Bone marrow aspirate smear: 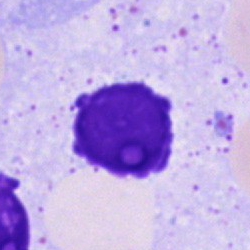An artifact.